Bone marrow smear: 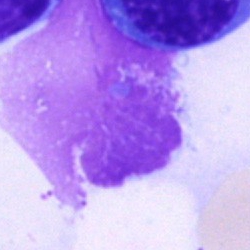

Q: What is shown here?
A: Artefact.